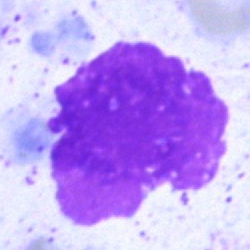Impression — artefact.